Bone marrow aspirate smear: 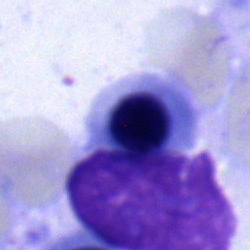

Nucleated red cell.